40× objective, oil immersion · bone marrow aspirate smear — 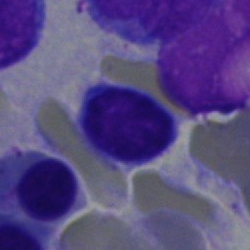Q: Which cell type is shown here?
A: This is a lymphocyte.